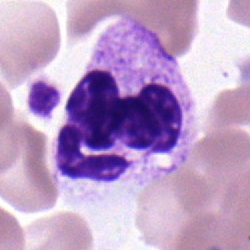

{"cell_type": "polymorphonuclear neutrophil"}